Bone marrow smear:
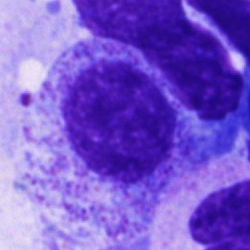This is a promyelocyte.